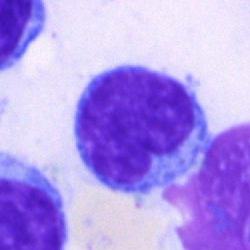
Lymphocyte.